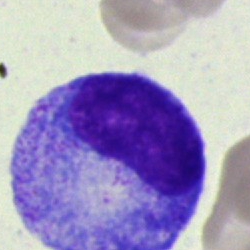 Impression — progranulocyte.